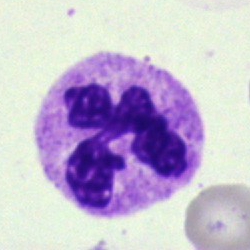Specimen: bone marrow smear.
Classification: segmented neutrophil.
Lineage: myeloid.